Bone marrow smear. 250×250
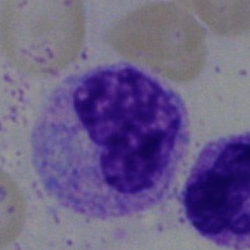
{"cell_type": "metamyelocyte"}